Bone marrow aspirate smear — 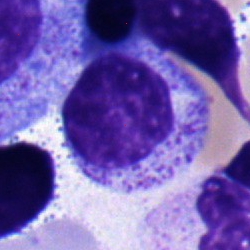
Morphology — myelocyte.